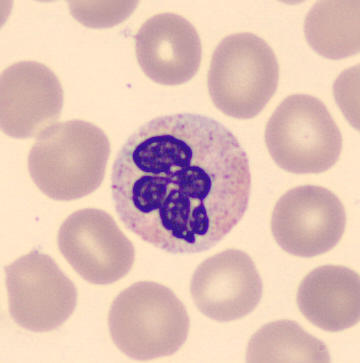 Peripheral blood smear. Morphology — neutrophil (segmented).